Bone marrow aspirate smear; image size 250×250:
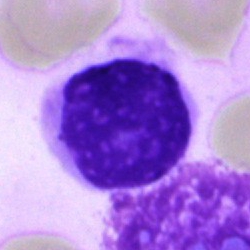 The classification is artefact.